250×250; bone marrow aspirate smear.
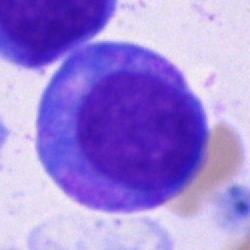

The cell is promyelocyte.